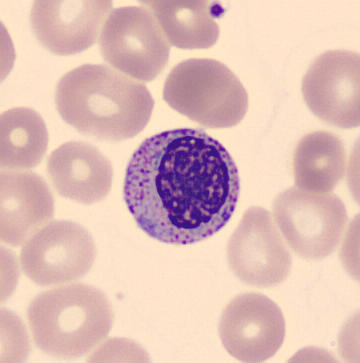
Q: What cell is this?
A: A metamyelocyte.